Bone marrow smear.
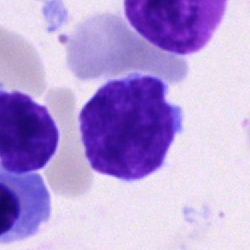
Q: Identify the cell.
A: Lymphocyte.